Bone marrow aspirate smear; single-cell crop — 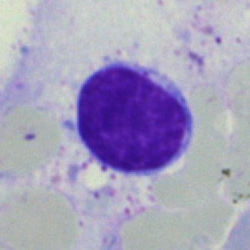

Cell = lymphocyte.